Bone marrow smear. 40× oil immersion. 250 by 250 pixels — 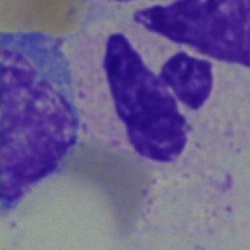Specimen: bone marrow aspirate smear.
Cell type: polymorphonuclear neutrophil.
Lineage: myeloid.